Bone marrow aspirate smear.
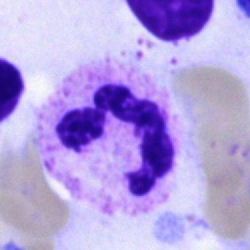 {"cell_type": "segmented neutrophil", "lineage": "myeloid"}